Bone marrow aspirate smear.
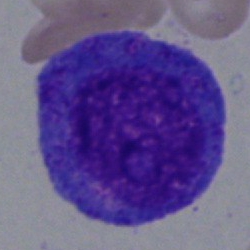

Specimen: bone marrow aspirate smear.
Morphological class: promyelocyte.